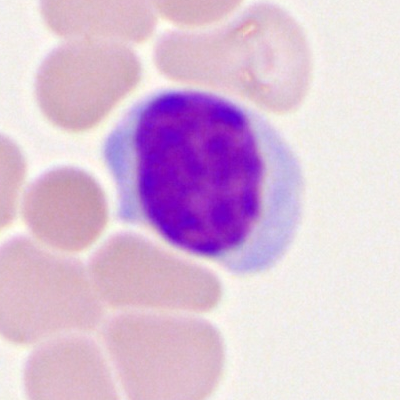
The cell shown is a typical lymphocyte.